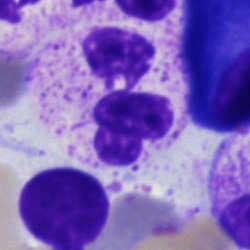Q: What type of cell is this?
A: This is a polymorphonuclear neutrophil.